40× oil immersion · bone marrow smear · cropped around one cell: 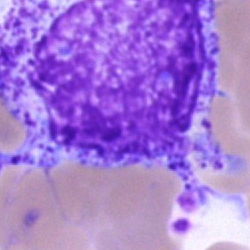
Showing a progranulocyte.